Bone marrow aspirate smear — 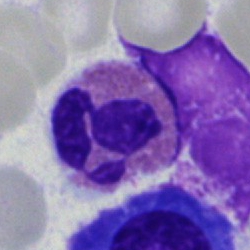 Eosinophil.